Bone marrow aspirate smear:
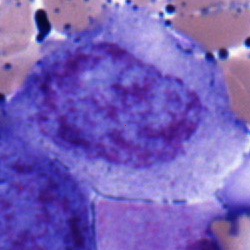 A blast.